Bone marrow aspirate smear
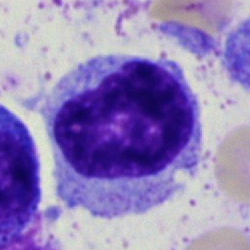The cell shown is a myelocyte.